Bone marrow aspirate smear: 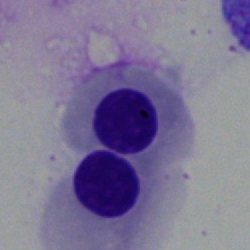

Q: What type of cell is this?
A: It is a nucleated red blood cell.